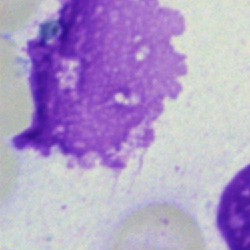Artefact.